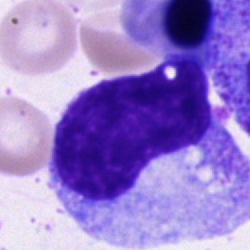Progranulocyte.